Bone marrow smear: 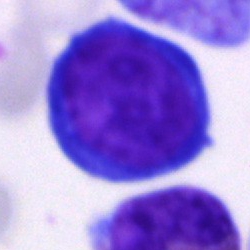
Cell = pronormoblast.